40× objective, oil immersion. Cropped around one cell. Bone marrow smear.
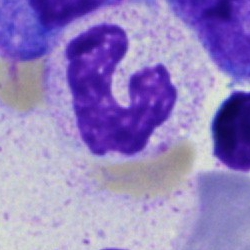
This is a band neutrophil.